Bone marrow smear — 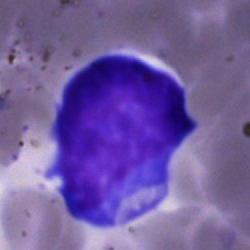

Q: Identify the cell.
A: This is a blast cell.